Peripheral blood film — 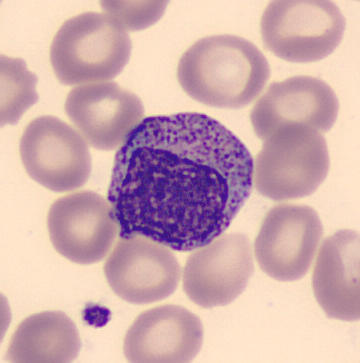
The cell is myelocyte.